Bone marrow smear — 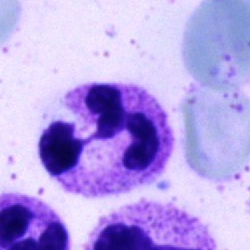 {"cell_type": "neutrophil (segmented)", "lineage": "myeloid"}